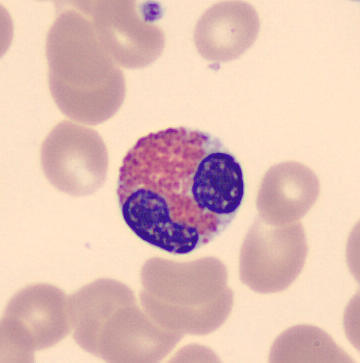

Morphology — eosinophilic granulocyte.

Preparation: Peripheral blood film.